40× oil immersion · bone marrow smear — 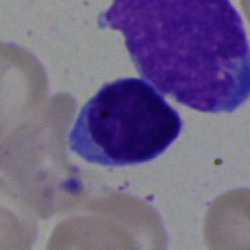

Morphology consistent with a lymphocyte.